Peripheral blood smear · image size 400×400.
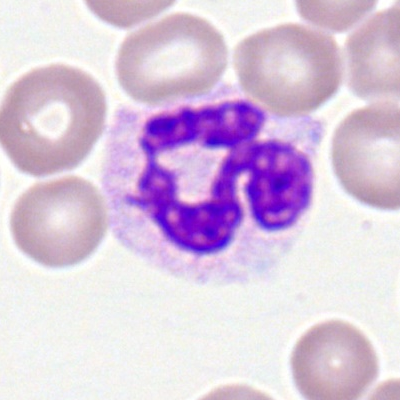
Showing a neutrophil (segmented).